Peripheral blood film.
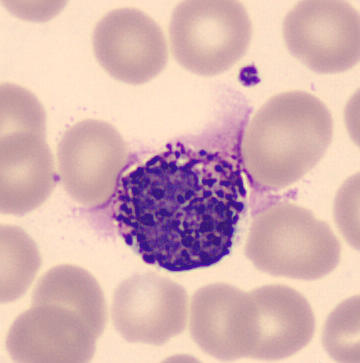
This is a basophilic granulocyte.